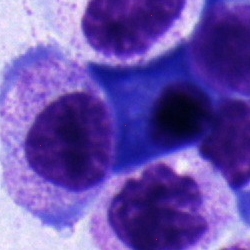
Q: Identify the cell.
A: This is a plasma cell.